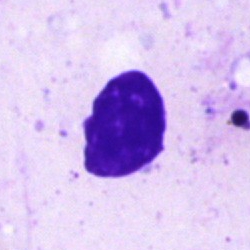
{"cell_type": "artefact"}